Bone marrow aspirate smear
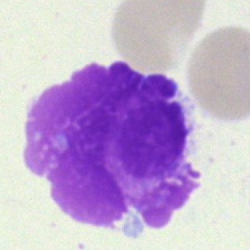Q: What is shown here?
A: An artifact.